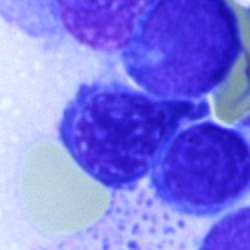

Q: Identify the cell.
A: It is an erythroblast.